Bone marrow smear · 250 by 250 pixels.
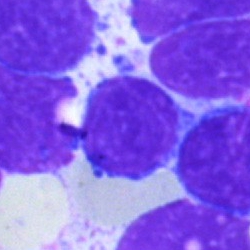Specimen: bone marrow aspirate smear.
Morphological class: lymphocyte.
Lineage: lymphoid.